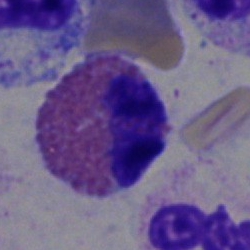
Specimen: bone marrow smear.
Morphological class: eosinophil.
Lineage: myeloid.